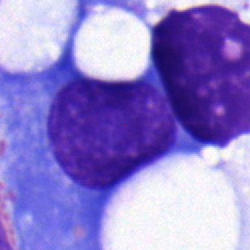The cell is plasmacyte.